Image size 250×250. May-Grünwald-Giemsa/Pappenheim stain. Bone marrow smear — 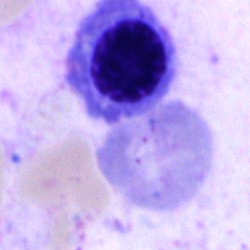{"cell_type": "nucleated red blood cell", "lineage": "erythroid"}